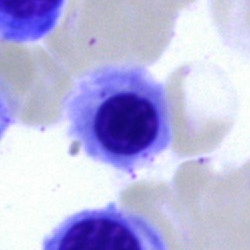

Cell = normoblast.